Bone marrow smear:
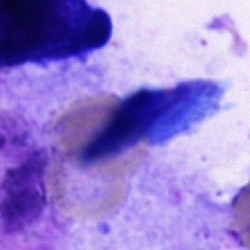
Q: What is shown here?
A: An artefact.